Peripheral blood smear. 360×363 — 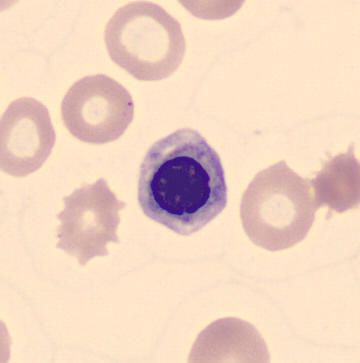

Q: Identify the cell.
A: Nucleated red blood cell.